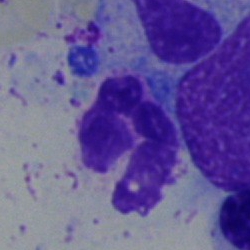 Single-cell crop from a bone marrow smear: polymorphonuclear neutrophil.